May-Grünwald-Giemsa stain · bone marrow aspirate smear
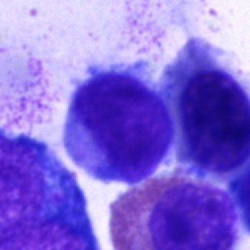 Lymphocyte.